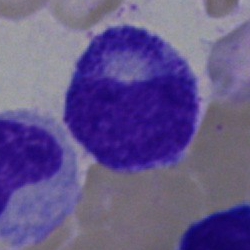Showing a progranulocyte.